Bone marrow aspirate smear.
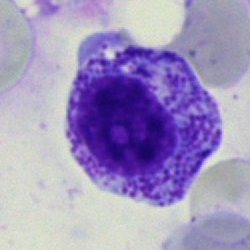 Q: What is shown here?
A: It is a myelocyte.